Bone marrow smear
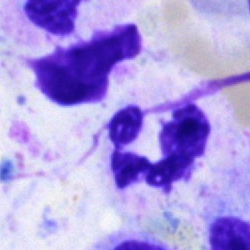 Segmented neutrophil.